250 by 250 pixels; bone marrow smear
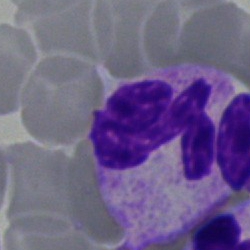 The cell shown is a segmented neutrophil.